250×250. Bone marrow smear.
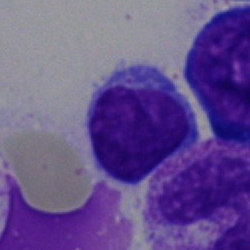
The classification is lymphocyte.